Bone marrow aspirate smear:
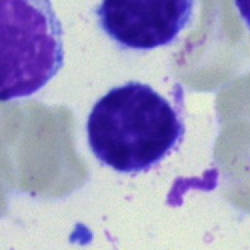Cell type: lymphocyte.